Bone marrow smear: 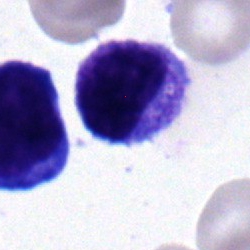 Cell: lymphocyte.